Bone marrow aspirate smear.
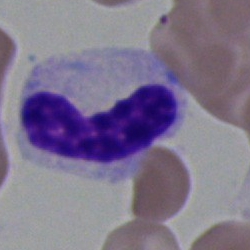
Cell: band-form neutrophil.